Bone marrow aspirate smear: 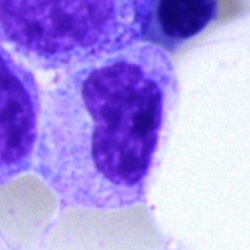

Morphological class = metamyelocyte.